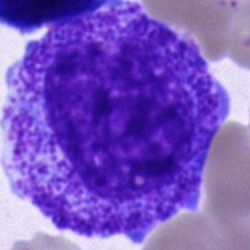Q: What cell is this?
A: It is a promyelocyte.